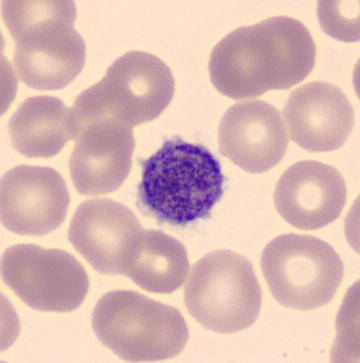

Image: Peripheral blood film.
Cell type: platelet (thrombocyte).